Bone marrow smear. Brightfield microscopy, 40× oil immersion. 250×250
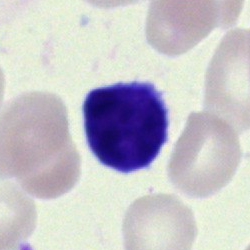 Morphology — lymphocyte.